Pappenheim-stained; bone marrow smear — 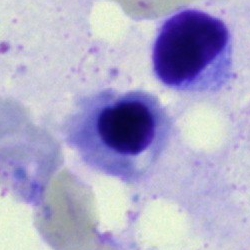

Impression → nucleated red blood cell.